Bone marrow aspirate smear.
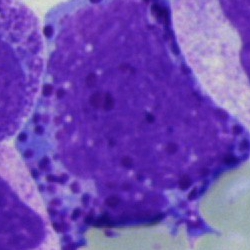 The morphological class is basophilic granulocyte.